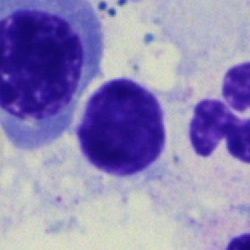 Classification: lymphocyte.